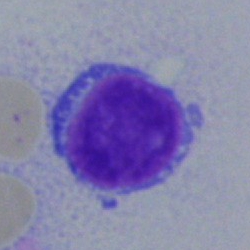 Specimen: bone marrow aspirate smear.
Cell type: lymphocyte.
Lineage: lymphoid.